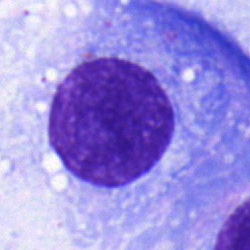 The cell shown is a plasmacyte.